40× oil immersion. Cropped around one cell. Bone marrow smear.
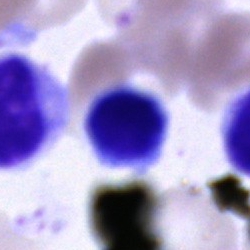

Cell type: unidentifiable cell.